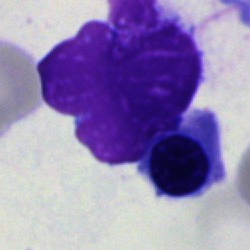
Cell at the center identified as a normoblast.